Cell of interest centered in the field. Peripheral blood film — 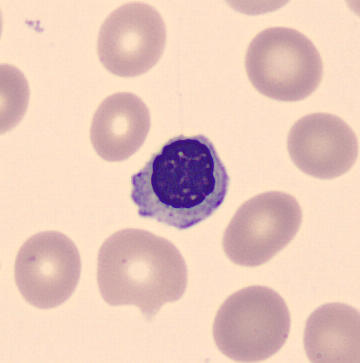 Cell type — normoblast.